Bone marrow aspirate smear: 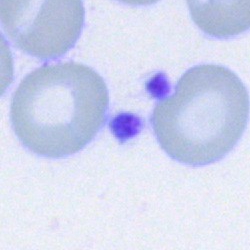{"cell_type": "artifact"}